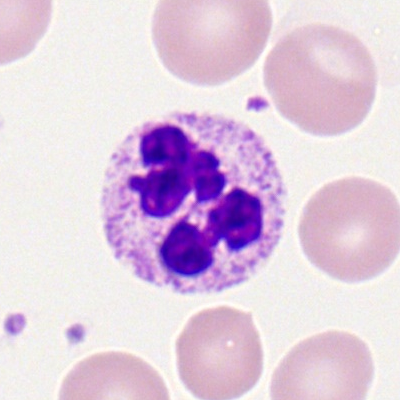
Morphological class — segmented neutrophil.